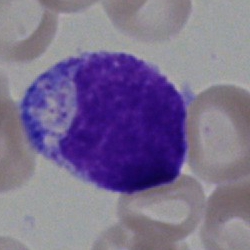

Cell = myelocyte.